Bone marrow smear
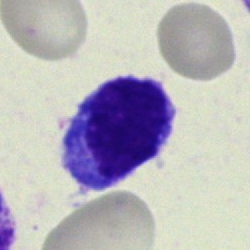
Impression — lymphocyte.